Bone marrow aspirate smear:
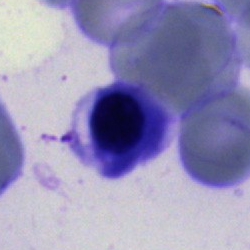

Cell: normoblast.